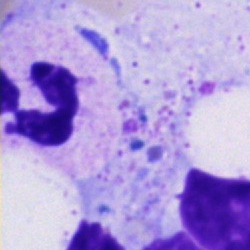

Cell: polymorphonuclear neutrophil.